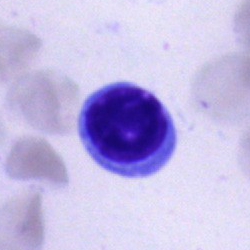Specimen: bone marrow aspirate smear.
Cell type: unidentifiable cell.